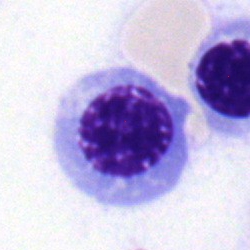 Nucleated red cell.